Bone marrow smear; brightfield, 40× oil-immersion objective — 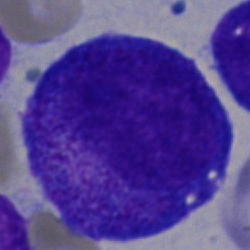 The cell shown is a promyelocyte.